Bone marrow smear.
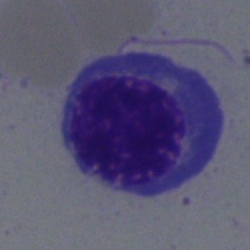Morphology consistent with an erythroblast.